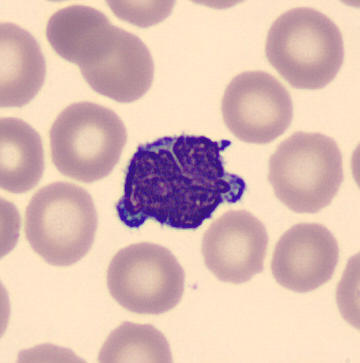
Specimen: peripheral blood film.
Cell type: lymphocyte.
Lineage: lymphoid.